Pappenheim-stained. Bone marrow smear. 250×250 — 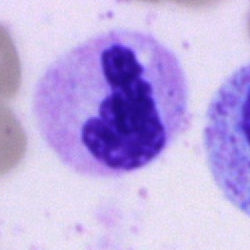

Morphological class: neutrophil (segmented).